Pappenheim-stained; cropped around one cell; bone marrow smear: 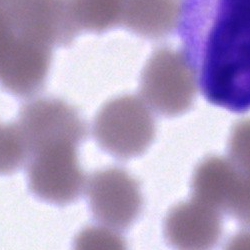 Cell type = artifact.